Bone marrow smear; 40× objective, oil immersion; single-cell crop:
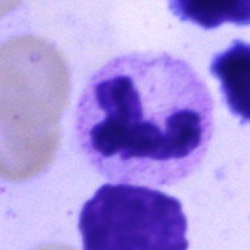Morphological class — polymorphonuclear neutrophil.